Bone marrow aspirate smear — 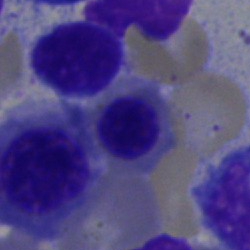{"cell_type": "nucleated red blood cell", "lineage": "erythroid"}